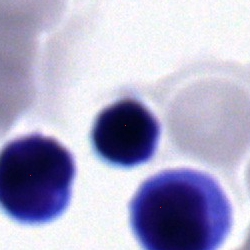

Cell = lymphocyte.